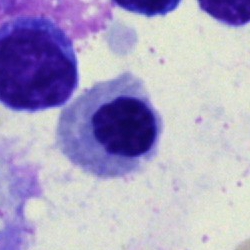 An erythroblast.